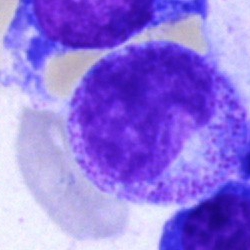 Specimen: bone marrow aspirate smear.
Classification: myelocyte.